Image size 250×250; bone marrow smear: 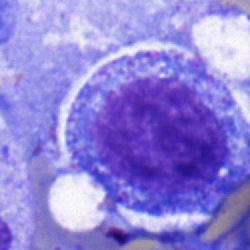

This is a progranulocyte.